Bone marrow aspirate smear
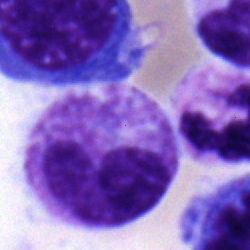

Classification: metamyelocyte.